Bone marrow smear
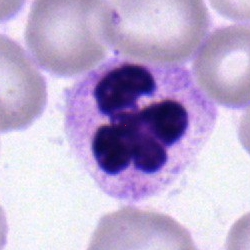A neutrophil (segmented).